Bone marrow smear. 250×250 px. Cropped around one cell:
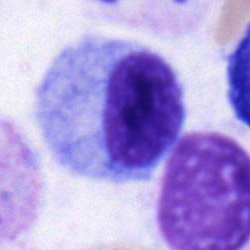

Cell at the center identified as a myelocyte.